Bone marrow smear — 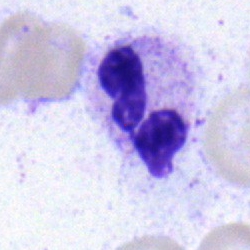
Specimen: bone marrow smear.
Cell type: segmented neutrophil.
Lineage: myeloid.